Bone marrow smear — 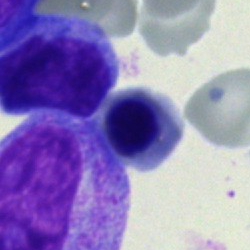

Impression — nucleated red cell.